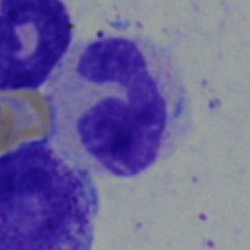

Bone marrow smear showing a band-form neutrophil.